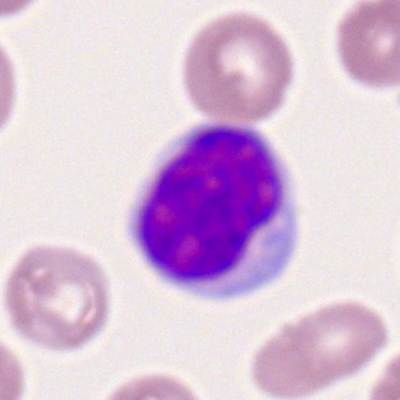

The cell type is lymphocyte.